Field centered on one cell. Bone marrow aspirate smear — 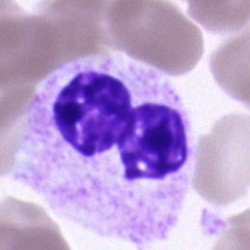 Cell at the center identified as a neutrophil (segmented).